Bone marrow smear; May-Grünwald-Giemsa/Pappenheim stain; brightfield, 40× oil-immersion objective: 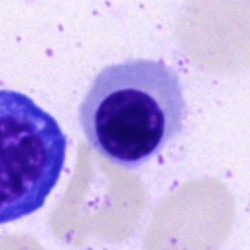 This is a nucleated red blood cell.